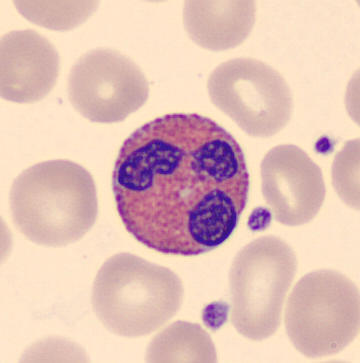

Cell at the center identified as an eosinophilic granulocyte. Preparation: Peripheral blood smear.